Bone marrow smear; May-Grünwald-Giemsa/Pappenheim stain
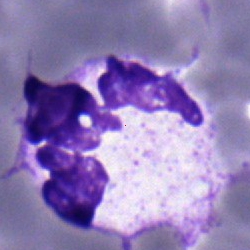Cell = segmented neutrophil.